Brightfield microscopy, 40× oil immersion; bone marrow smear; 250×250 px: 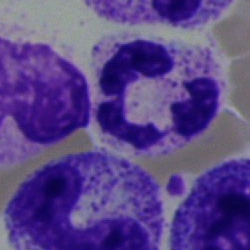 Segmented neutrophil.